Bone marrow smear.
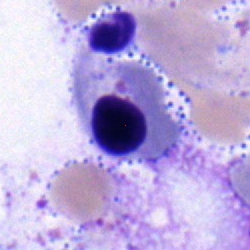Nucleated red blood cell.